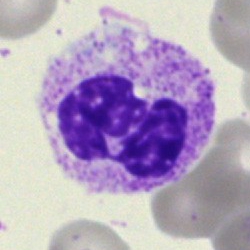
Specimen: bone marrow aspirate smear.
Morphological class: polymorphonuclear neutrophil.
Lineage: myeloid.